Bone marrow aspirate smear · cropped around one cell:
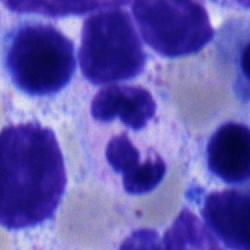 Showing a neutrophil (segmented).